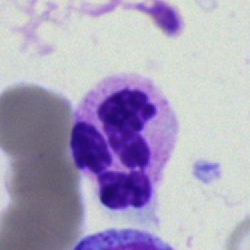

The cell shown is a neutrophil (segmented).